Bone marrow smear.
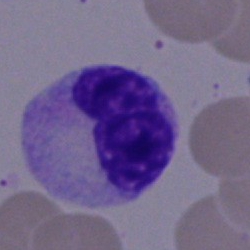

A metamyelocyte.